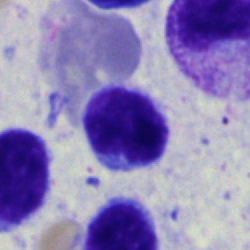

Cell type = lymphocyte.